Bone marrow smear — 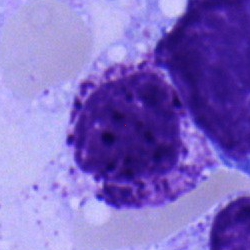

Morphology → basophil.